Bone marrow smear. Single-cell crop. MGG-stained — 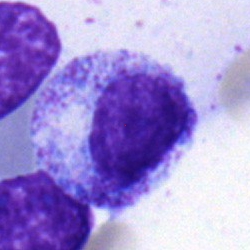 Cell type = myelocyte.